Bone marrow smear:
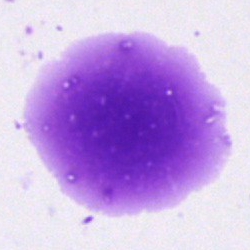Morphology consistent with an artifact.